Bone marrow aspirate smear · field centered on one cell — 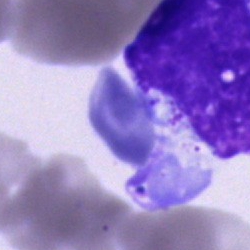 The classification is unidentifiable cell.